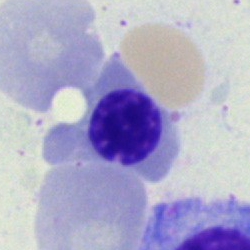 Morphology consistent with a nucleated red blood cell.